Peripheral blood smear: 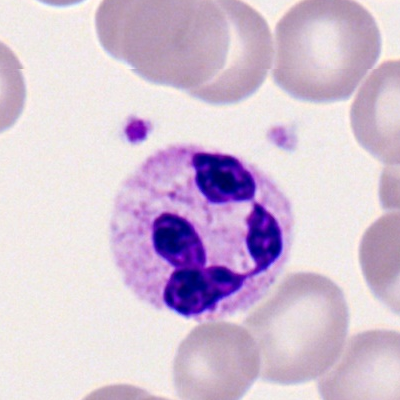Impression — segmented neutrophil.